Bone marrow aspirate smear. Brightfield, 40× oil-immersion objective: 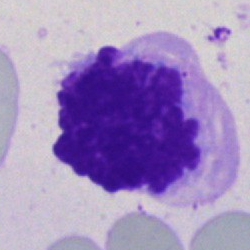

Specimen: bone marrow aspirate smear.
Cell type: artefact.